Bone marrow smear:
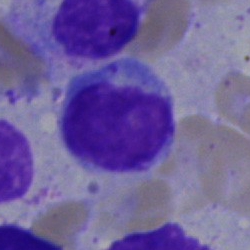 Cell type: lymphocyte.